Peripheral blood smear; 400×400 px.
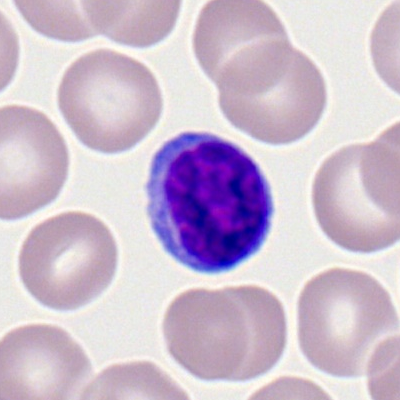 The cell shown is a typical lymphocyte.